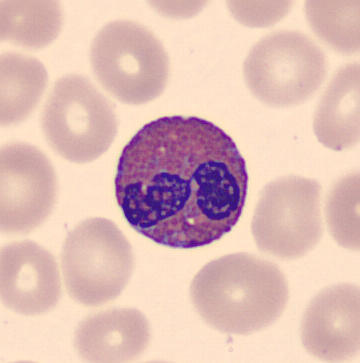
Impression → eosinophil.

Acquisition: Cell of interest centered in the field; peripheral blood film.